Image size 250×250. Bone marrow aspirate smear. May-Grünwald-Giemsa/Pappenheim stain: 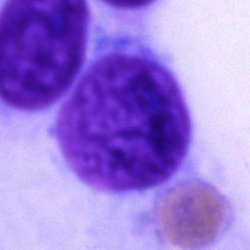

Showing a blast cell.